Bone marrow smear.
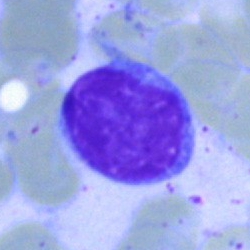{"cell_type": "lymphocyte"}